Bone marrow aspirate smear — 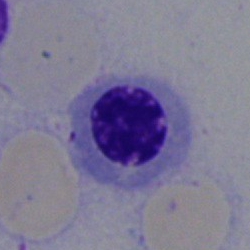

Morphology → nucleated red blood cell.